Bone marrow aspirate smear.
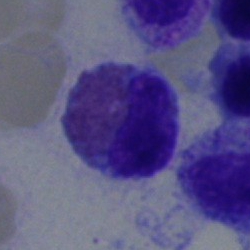
Q: What is the morphological classification of this cell?
A: It is an eosinophilic granulocyte.